Bone marrow smear:
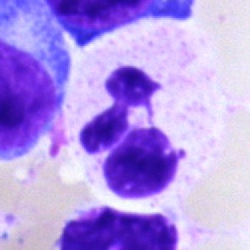 Q: What type of cell is this?
A: This is a neutrophil (segmented).